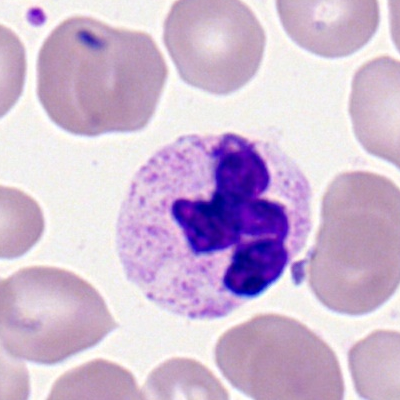Q: What is shown here?
A: Segmented neutrophil.